Image size 250×250 · bone marrow aspirate smear · May-Grünwald-Giemsa stain.
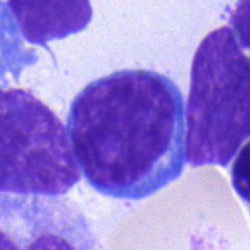 Cell at the center identified as a lymphocyte.